Image size 250×250; bone marrow smear: 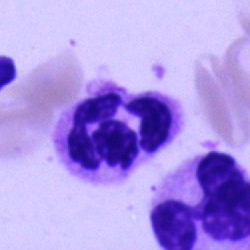
Classification = segmented neutrophil.